Field centered on one cell. 250 by 250 pixels. Bone marrow smear
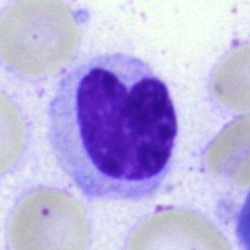

Showing a band-form neutrophil.